Bone marrow smear: 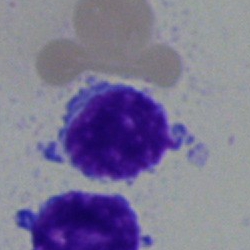 Specimen: bone marrow smear.
Morphological class: lymphocyte.
Lineage: lymphoid.